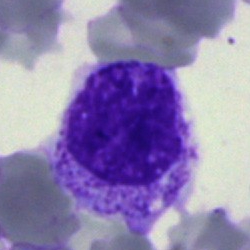

Morphological class = myelocyte.